Peripheral blood film.
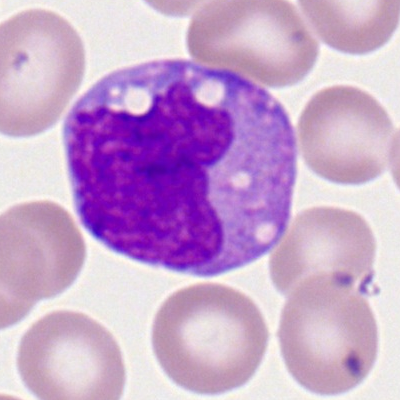Q: Which cell type is shown here?
A: Monocyte.